Bone marrow smear
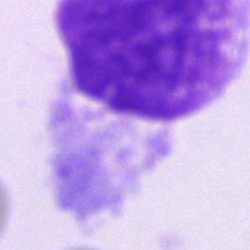 Cell type: artefact.